Bone marrow aspirate smear; May-Grünwald-Giemsa/Pappenheim stain.
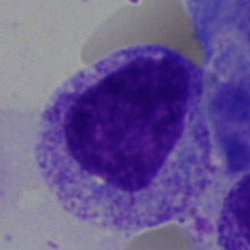 Q: What cell is this?
A: It is a progranulocyte.